Brightfield microscopy, 40× oil immersion · bone marrow smear: 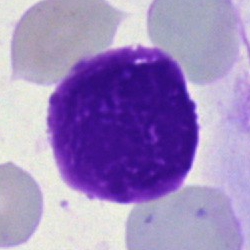
Cell at the center identified as an artefact.